Bone marrow smear.
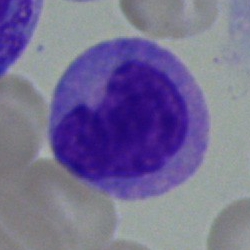

The morphological class is monocyte.